Bone marrow aspirate smear.
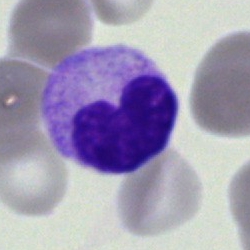

Morphological class: metamyelocyte.